Bone marrow aspirate smear:
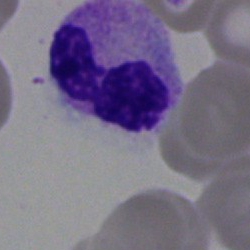 A polymorphonuclear neutrophil.